Bone marrow smear.
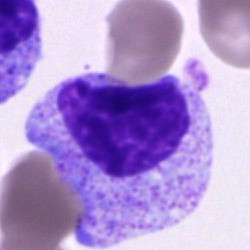The cell type is myelocyte.